Bone marrow smear — 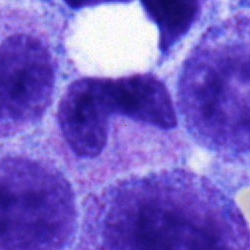The morphological class is neutrophil (band).